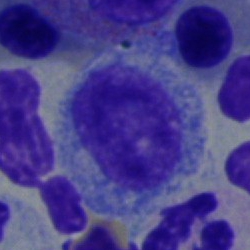
The cell shown is a myelocyte.